Bone marrow aspirate smear — 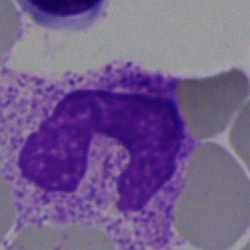

{"cell_type": "polymorphonuclear neutrophil", "lineage": "myeloid"}